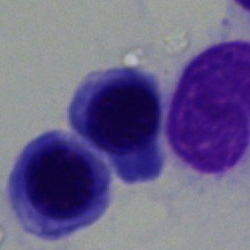Bone marrow aspirate smear, cell at the center — normoblast.